Brightfield microscopy, 40× oil immersion. Bone marrow smear.
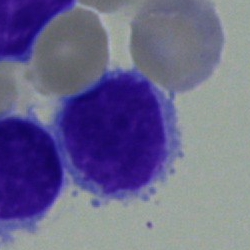
Cell: lymphocyte.